Bone marrow aspirate smear · 40× oil immersion:
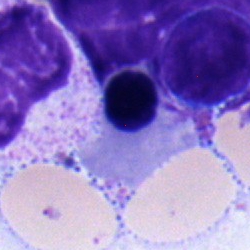{"cell_type": "nucleated red blood cell", "lineage": "erythroid"}